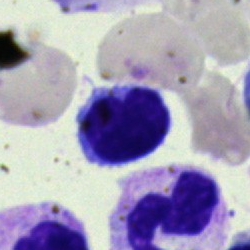

Q: What type of cell is this?
A: Lymphocyte.